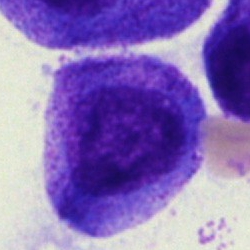 Impression → myelocyte.